Bone marrow aspirate smear:
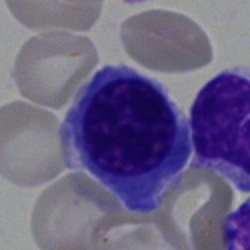The cell type is nucleated red blood cell.